Bone marrow smear · May-Grünwald-Giemsa stain.
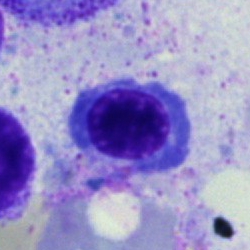 Morphology → nucleated red cell.